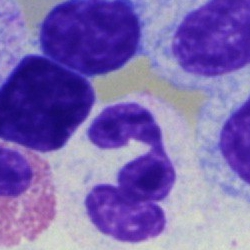Cell at the center identified as a neutrophil (segmented).